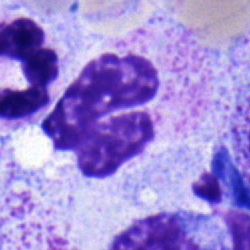 Q: Which cell type is shown here?
A: A band-form neutrophil.